Bone marrow smear; 250 by 250 pixels:
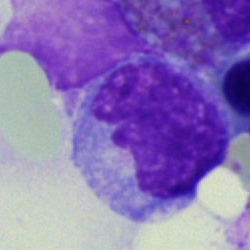

The classification is monocyte.